Bone marrow aspirate smear
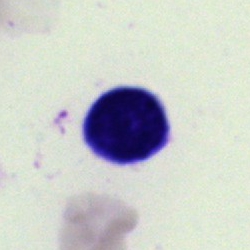

Q: What is shown here?
A: An artifact.